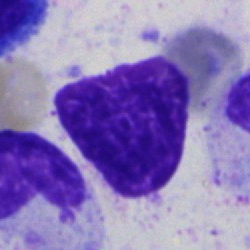

Showing an artefact.